Bone marrow aspirate smear — 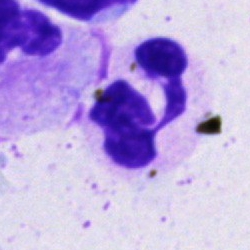
Segmented neutrophil.